Bone marrow smear.
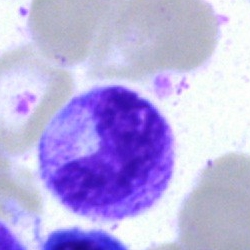 Q: Which cell type is shown here?
A: It is a stab cell.